Brightfield, 40× oil-immersion objective. Bone marrow smear:
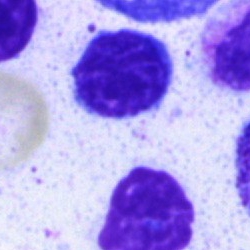
Morphology — lymphocyte.